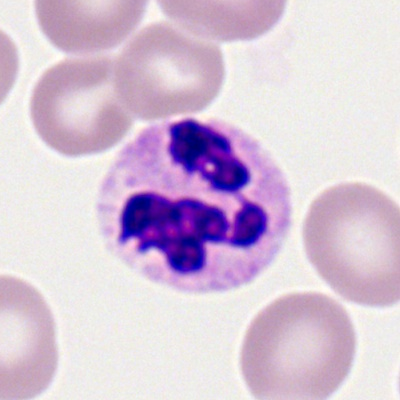
{"cell_type": "polymorphonuclear neutrophil", "lineage": "myeloid"}